Bone marrow smear; brightfield microscopy, 40× oil immersion
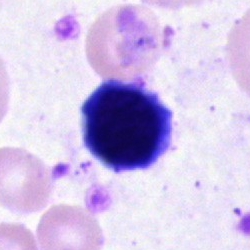

A lymphocyte.